40× objective, oil immersion. Bone marrow smear. MGG-stained
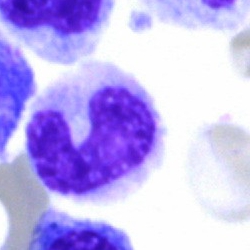Specimen: bone marrow smear.
Morphological class: stab cell.